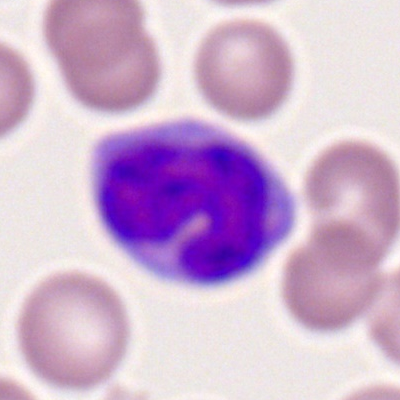Cell type: monocyte.